Single-cell crop · image size 250×250 · bone marrow aspirate smear.
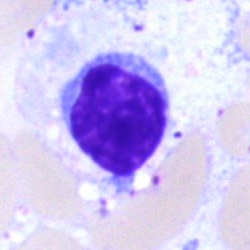
Impression → lymphocyte.